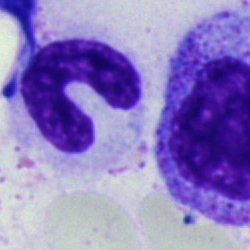

Q: What type of cell is this?
A: It is a neutrophil (band).